Bone marrow aspirate smear: 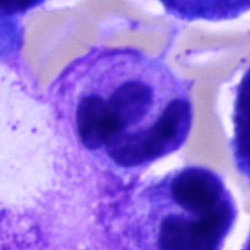 {"cell_type": "neutrophil (segmented)", "lineage": "myeloid"}